Bone marrow smear
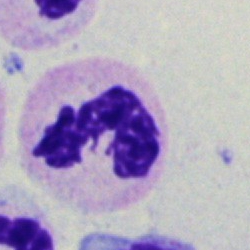
This is a polymorphonuclear neutrophil.